Bone marrow aspirate smear · MGG-stained — 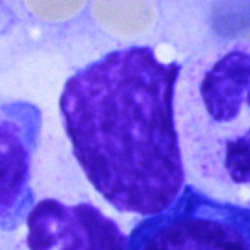 This is an artefact.